Bone marrow smear. 250×250
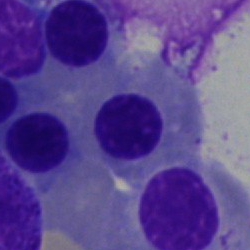
A nucleated red cell.